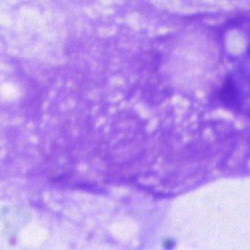

Q: What is shown here?
A: This is an artifact.